Bone marrow smear.
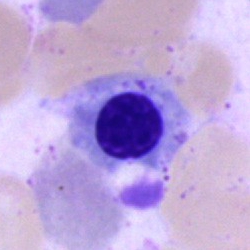Showing a nucleated red cell.